Bone marrow aspirate smear.
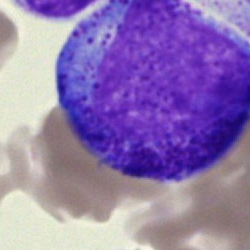 Q: Identify the cell.
A: This is a progranulocyte.